250×250 · May-Grünwald-Giemsa stain · bone marrow smear
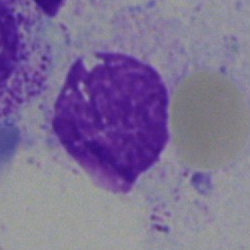Morphology consistent with an artefact.